Bone marrow smear
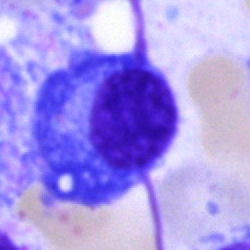

Q: What cell is this?
A: A plasma cell.